Single-cell crop · 40× objective, oil immersion · bone marrow smear.
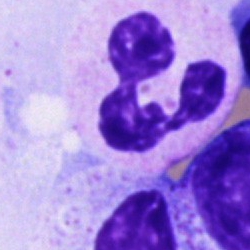 Cell type: neutrophil (segmented).